Pappenheim-stained · bone marrow smear: 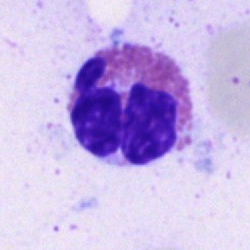

Q: What is shown here?
A: This is an eosinophilic granulocyte.